Bone marrow smear · image size 250×250
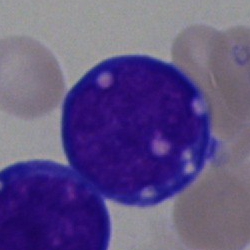The cell shown is a blast.